Bone marrow aspirate smear — 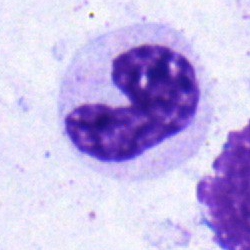
Showing a band-form neutrophil.